Bone marrow aspirate smear. Brightfield, 40× oil-immersion objective. Field centered on one cell:
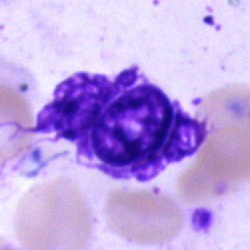
This is an artefact.